Bone marrow aspirate smear.
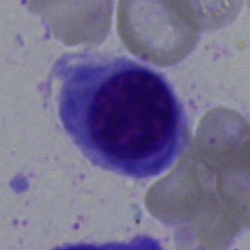 A nucleated red blood cell.